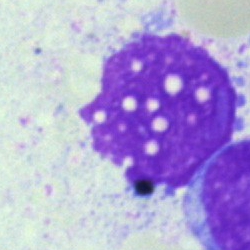
Cell: artefact.